Bone marrow smear · field centered on one cell
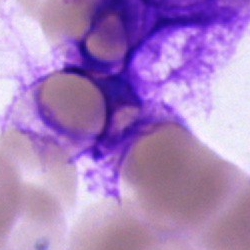 Showing an artifact.